Bone marrow smear:
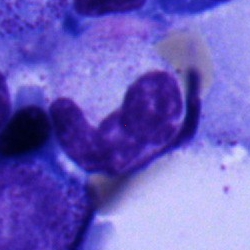

The classification is neutrophil (segmented).